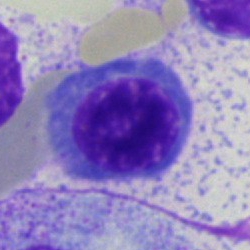

Specimen: bone marrow aspirate smear.
Cell type: erythroblast.
Lineage: erythroid.